Bone marrow aspirate smear. Cropped around one cell — 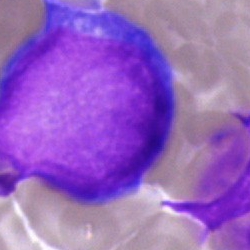A blast cell.